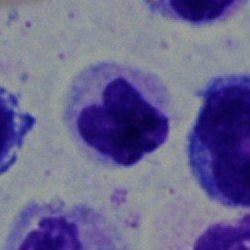 Showing a polymorphonuclear neutrophil.